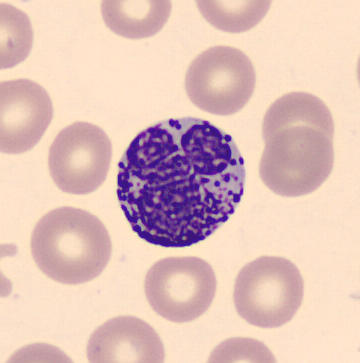
Q: What is this?
A: It is a basophilic granulocyte.
Image: Peripheral blood smear.